Bone marrow smear · image size 250×250
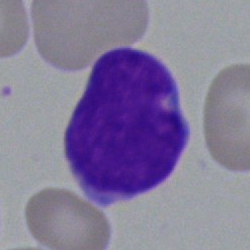Specimen: bone marrow smear.
Cell type: blast.